Bone marrow aspirate smear:
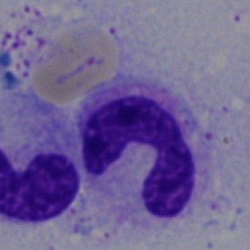 This is a neutrophil (segmented).